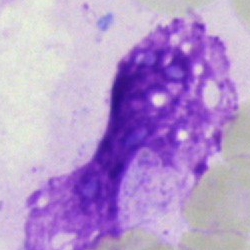
An artifact.